Bone marrow smear
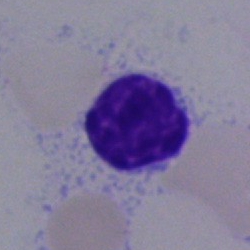
Morphology consistent with a lymphocyte.